Peripheral blood film: 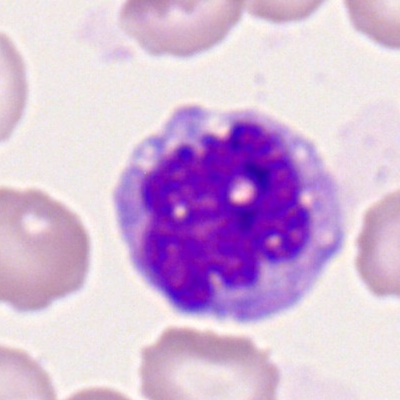 Showing a monocyte.